250×250 px; cropped around one cell; bone marrow smear: 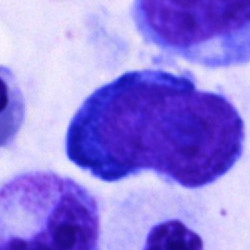

Classification — pronormoblast.